Bone marrow smear. Cropped around one cell. Brightfield microscopy, 40× oil immersion: 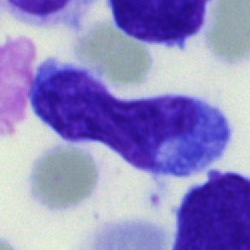 Morphology consistent with a blast.